Bone marrow smear.
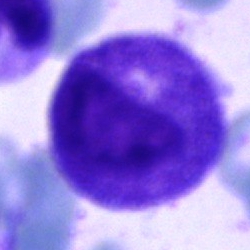Specimen: bone marrow smear.
Morphological class: progranulocyte.
Lineage: myeloid.